Bone marrow aspirate smear
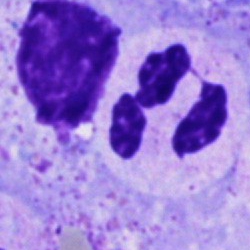Impression → polymorphonuclear neutrophil.